Bone marrow aspirate smear · MGG-stained · single-cell crop.
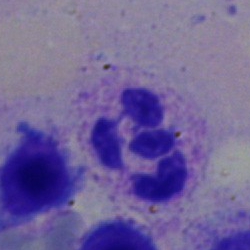
Q: What type of cell is this?
A: It is a polymorphonuclear neutrophil.